Bone marrow aspirate smear. Pappenheim-stained — 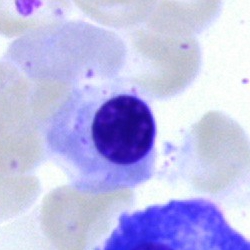This is an erythroblast.